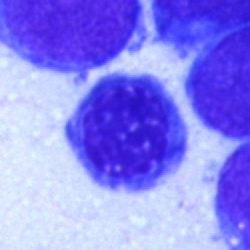Specimen: bone marrow smear.
Classification: nucleated red cell.
Lineage: erythroid.